Bone marrow aspirate smear — 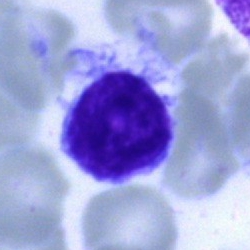

Cell at the center identified as a lymphocyte.